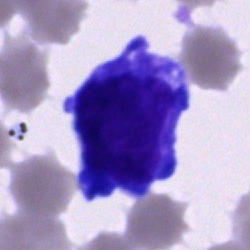 Classification: blast.